Bone marrow aspirate smear:
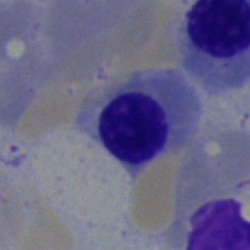
This is a nucleated red blood cell.